250×250 · bone marrow aspirate smear:
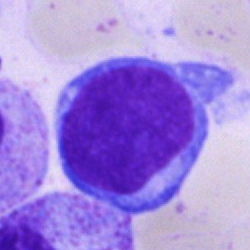 Morphology consistent with a blast.